Bone marrow smear. May-Grünwald-Giemsa/Pappenheim stain — 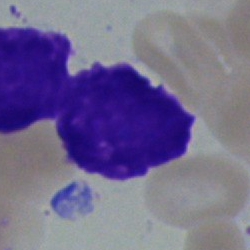

Q: What is shown here?
A: It is an artefact.